250×250 px; MGG-stained; bone marrow smear
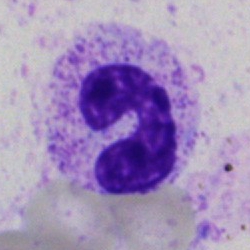

Q: What is shown here?
A: Neutrophil (band).